Brightfield, 40× oil-immersion objective. Bone marrow smear
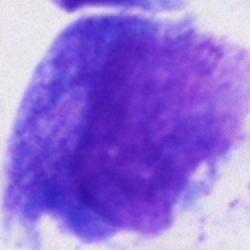
Cell at the center identified as an artifact.